Cropped around one cell · bone marrow smear:
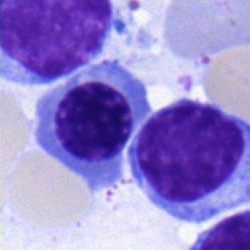 Classification: nucleated red cell.